Single-cell crop · 250 by 250 pixels · bone marrow smear: 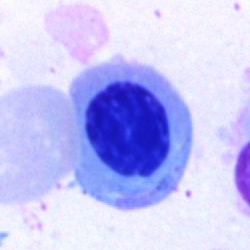 Morphology → artefact.